Bone marrow smear:
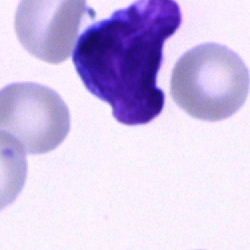The classification is blast cell.